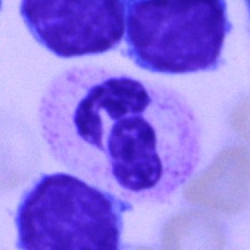Cell type: segmented neutrophil.